Bone marrow aspirate smear:
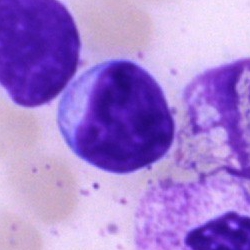

Classification — lymphocyte.